Bone marrow aspirate smear.
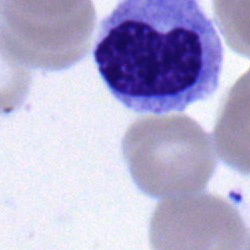Showing a metamyelocyte.